Bone marrow smear — 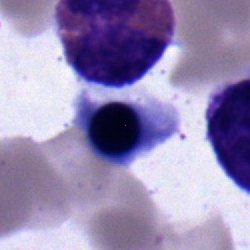
Q: What is shown here?
A: This is a nucleated red cell.